Peripheral blood smear
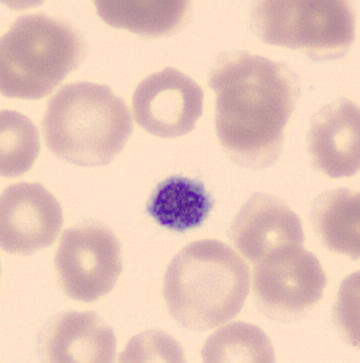 {"cell_type": "platelet"}